MGG-stained. Bone marrow aspirate smear
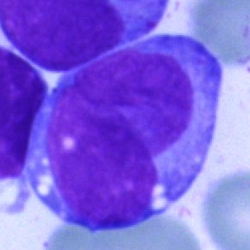A blast cell.